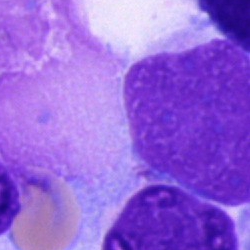 Q: What is shown here?
A: An artefact.